Bone marrow smear: 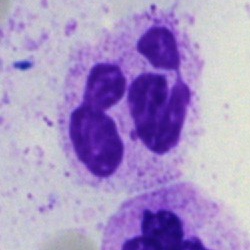

Cell — neutrophil (segmented).